Bone marrow aspirate smear.
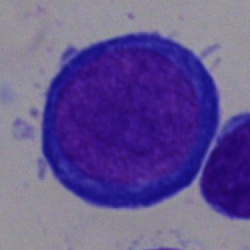Pronormoblast.